Bone marrow aspirate smear
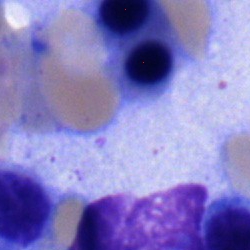

Classification — normoblast.